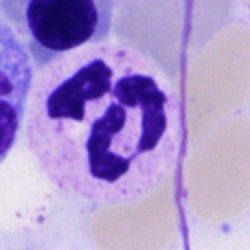
Q: What type of cell is this?
A: This is a segmented neutrophil.